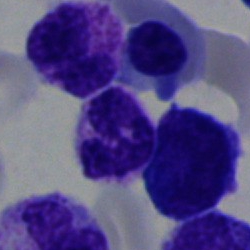Cell = segmented neutrophil.